Peripheral blood film.
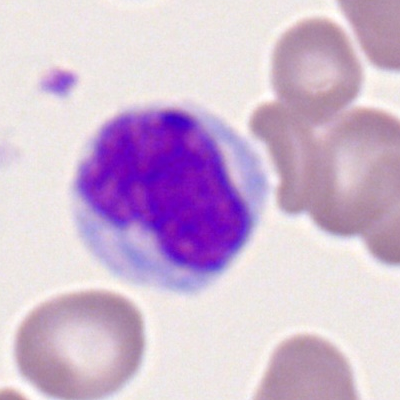
Morphological class: monocyte.